Bone marrow aspirate smear: 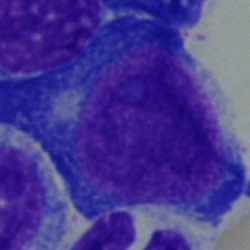
{"cell_type": "proerythroblast", "lineage": "erythroid"}